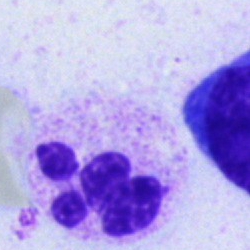

The cell type is segmented neutrophil.